Bone marrow smear; cropped around one cell.
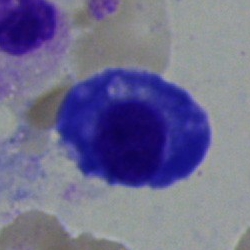 {"cell_type": "plasmacyte", "lineage": "lymphoid"}